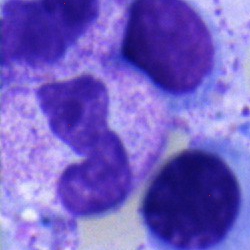A neutrophil (segmented) on a bone marrow smear.